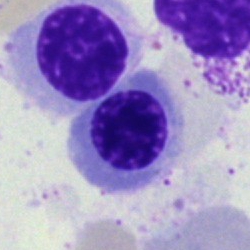

A nucleated red blood cell on a bone marrow smear.